Pappenheim-stained. Bone marrow aspirate smear.
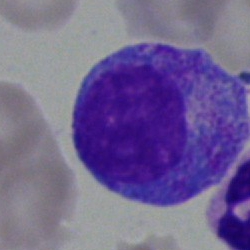
Showing a progranulocyte.